Image size 250×250; bone marrow aspirate smear; field centered on one cell — 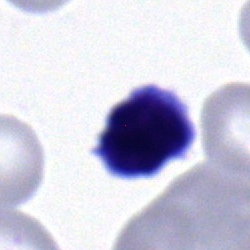
Morphology consistent with a lymphocyte.